Bone marrow aspirate smear.
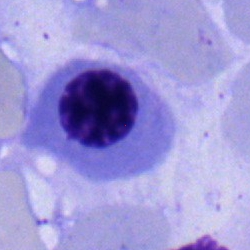Morphological class — normoblast.